Bone marrow smear. Single-cell crop
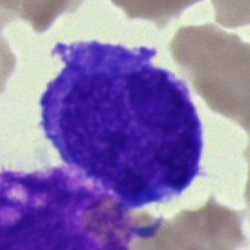 Cell type — blast.